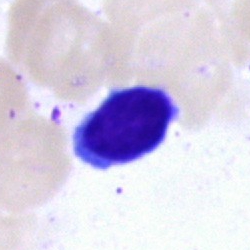

Specimen: bone marrow aspirate smear.
Classification: lymphocyte.
Lineage: lymphoid.